Bone marrow smear — 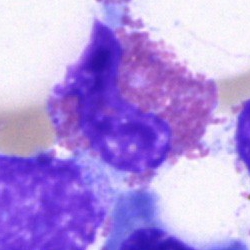

Q: Identify the cell.
A: An eosinophil.